Bone marrow smear · Pappenheim-stained.
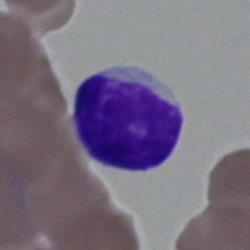 Cell at the center identified as a lymphocyte.